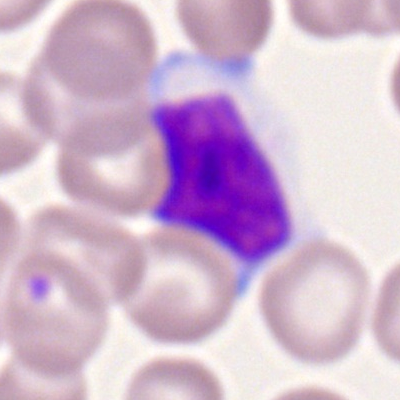

The classification is lymphocyte.